Bone marrow aspirate smear. 40× objective, oil immersion:
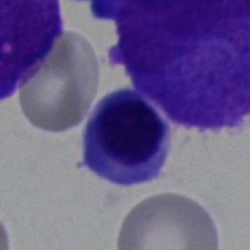Morphological class — normoblast.